Bone marrow smear.
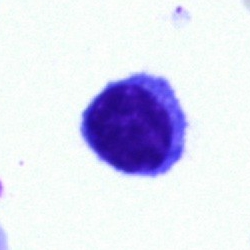

Q: What type of cell is this?
A: This is a lymphocyte.